40× objective, oil immersion; bone marrow aspirate smear: 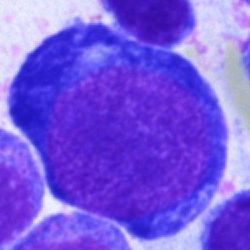 This is a pronormoblast.